Brightfield, 40× oil-immersion objective; bone marrow aspirate smear — 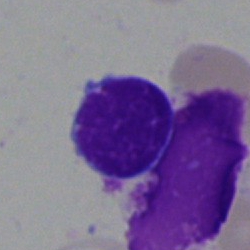 Specimen: bone marrow smear.
Cell type: lymphocyte.
Lineage: lymphoid.